Bone marrow smear:
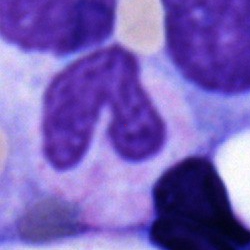 Classification = band-form neutrophil.